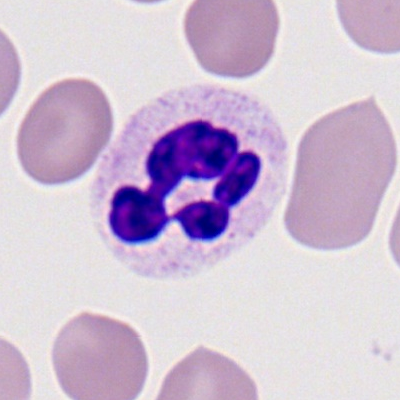Segmented neutrophil.